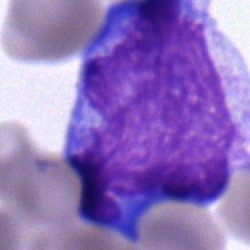
Classification — blast.